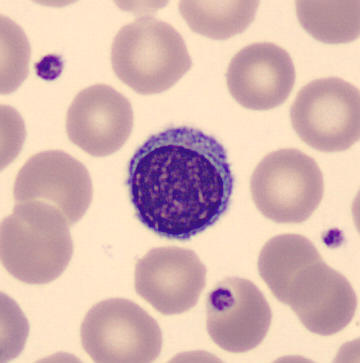

The classification is lymphocyte. Peripheral blood film.